Bone marrow aspirate smear. May-Grünwald-Giemsa/Pappenheim stain
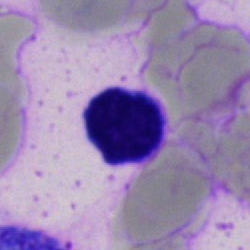
The cell shown is a lymphocyte.